Bone marrow smear.
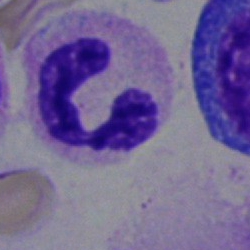Cell at the center identified as a polymorphonuclear neutrophil.